MGG-stained · bone marrow smear · cell of interest centered in the field.
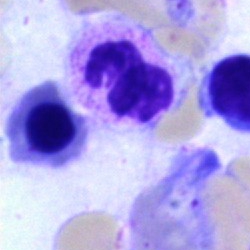

Cell at the center identified as a polymorphonuclear neutrophil.